Cell of interest centered in the field; bone marrow smear.
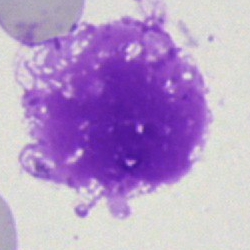
Artifact.